Bone marrow smear.
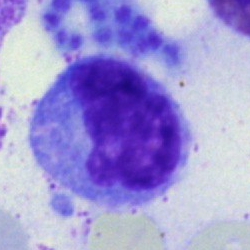Cell type: monocyte.